Bone marrow smear
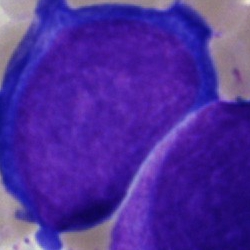Impression → proerythroblast.